MGG-stained; cell of interest centered in the field; bone marrow aspirate smear: 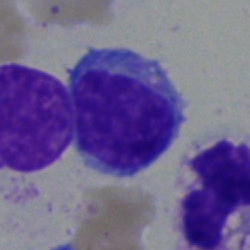 Cell at the center identified as a lymphocyte.